Bone marrow aspirate smear; brightfield, 40× oil-immersion objective; single-cell crop — 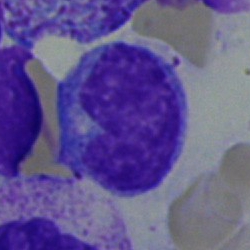
A monocyte.